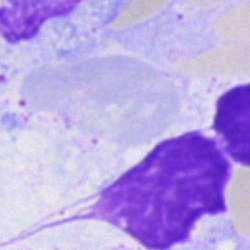 Specimen: bone marrow smear.
Cell: artefact.